250 by 250 pixels; brightfield microscopy, 40× oil immersion; bone marrow smear: 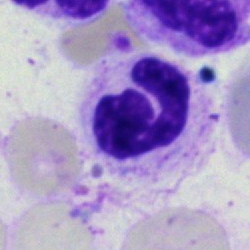 Morphological class — polymorphonuclear neutrophil.